Brightfield, 40× oil-immersion objective. Cell of interest centered in the field. Bone marrow smear: 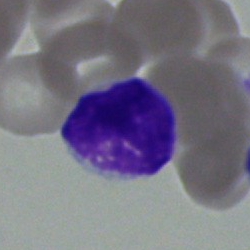 A lymphocyte.